Bone marrow smear:
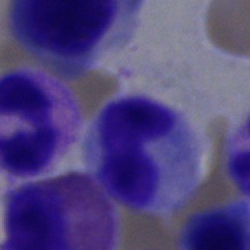
Showing a stab cell.